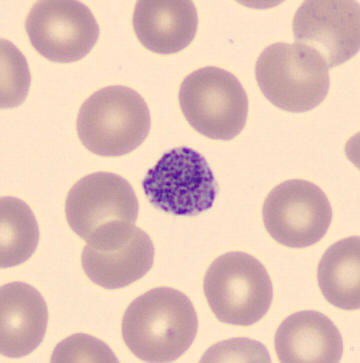Morphology consistent with a platelet (thrombocyte).